Bone marrow aspirate smear:
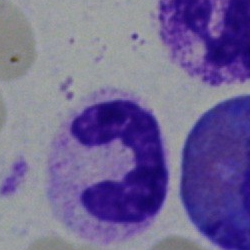Specimen: bone marrow smear.
Morphological class: neutrophil (band).
Lineage: myeloid.